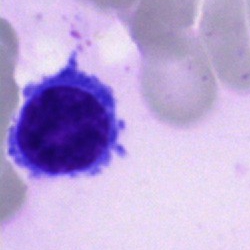

Morphology consistent with a lymphocyte.